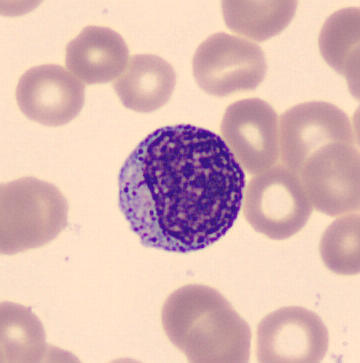 Q: What is this?
A: It is a myelocyte.